Bone marrow aspirate smear
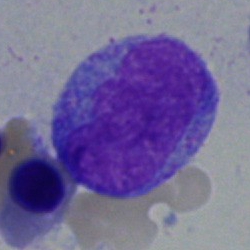

Morphological class = blast cell.